Bone marrow aspirate smear · May-Grünwald-Giemsa stain
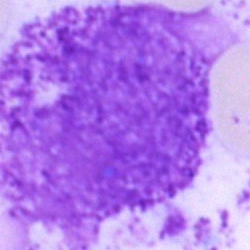

{"cell_type": "artefact"}